Bone marrow smear: 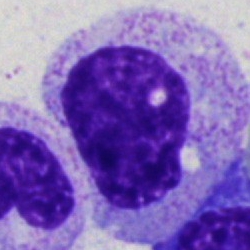

Myelocyte.